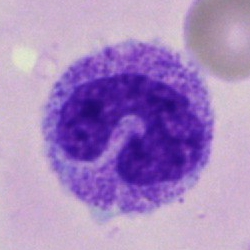Q: What cell is this?
A: It is a band neutrophil.